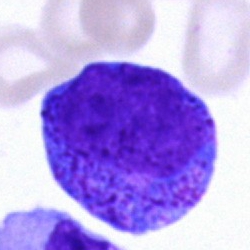Single-cell crop from a bone marrow smear: progranulocyte.